Brightfield microscopy, 40× oil immersion. Bone marrow smear
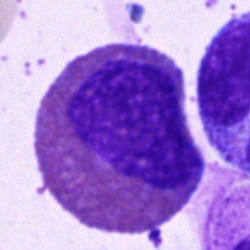Specimen: bone marrow smear.
Morphological class: eosinophilic granulocyte.